Bone marrow aspirate smear.
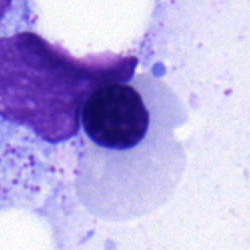

The cell shown is a normoblast.